Image size 250×250 · bone marrow aspirate smear:
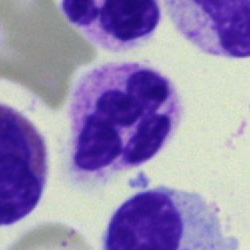Morphology — polymorphonuclear neutrophil.